Brightfield microscopy, 40× oil immersion · bone marrow smear:
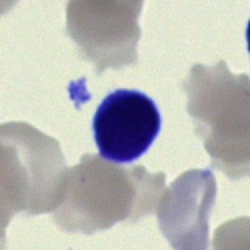 Classification = lymphocyte.